Single-cell crop. Bone marrow smear: 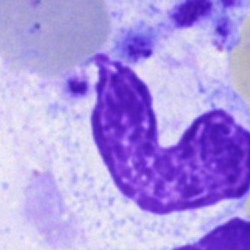 Morphology consistent with an artefact.